Bone marrow aspirate smear: 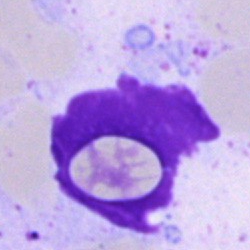

Showing an artefact.